Bone marrow aspirate smear; 40× oil immersion: 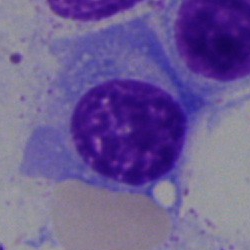Q: What cell is this?
A: Plasma cell.